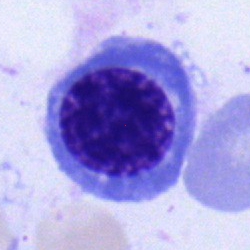
The cell is nucleated red cell.